Bone marrow smear.
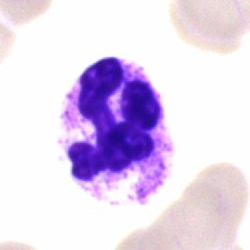Cell type — polymorphonuclear neutrophil.